Bone marrow smear · field centered on one cell — 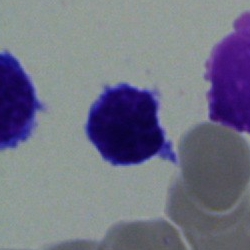

Lymphocyte.